Peripheral blood film:
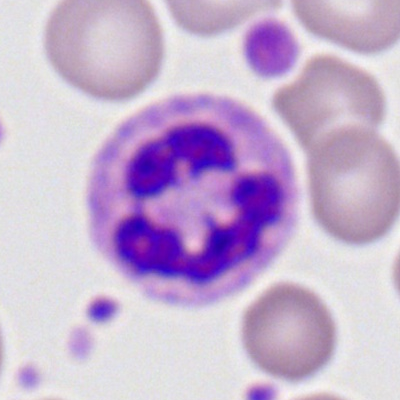
Cell = segmented neutrophil.